Bone marrow aspirate smear — 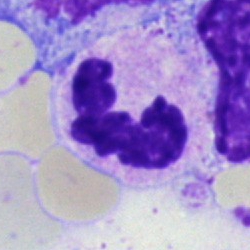The cell type is neutrophil (segmented).